Bone marrow aspirate smear. 250×250 px. Pappenheim-stained.
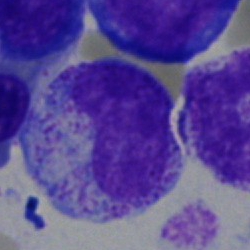

Specimen: bone marrow aspirate smear.
Classification: metamyelocyte.
Lineage: myeloid.